Pappenheim-stained. Bone marrow aspirate smear — 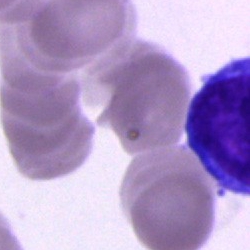

The classification is blast.